Bone marrow smear; 40× objective, oil immersion; MGG-stained — 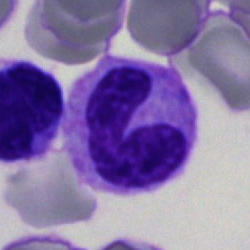
Q: What is the morphological classification of this cell?
A: A band neutrophil.